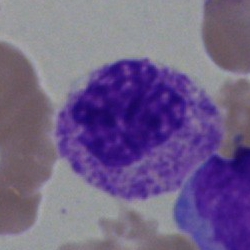 Morphology consistent with a myelocyte.